Peripheral blood smear:
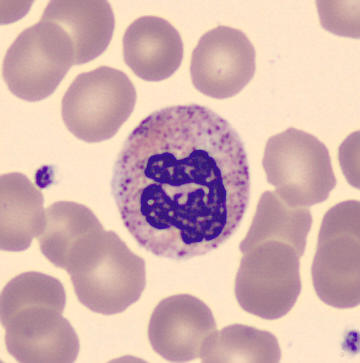 The cell type is polymorphonuclear neutrophil.